Bone marrow aspirate smear.
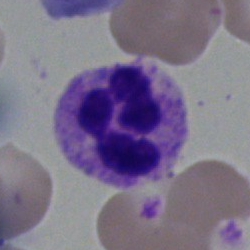 Cell = polymorphonuclear neutrophil.